Bone marrow smear — 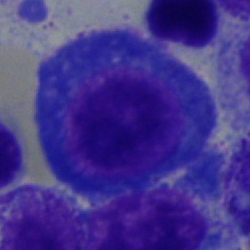
Specimen: bone marrow aspirate smear.
Classification: plasma cell.